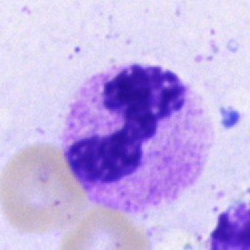

Q: Identify the cell.
A: A polymorphonuclear neutrophil.